Image size 250×250; bone marrow aspirate smear; brightfield microscopy, 40× oil immersion — 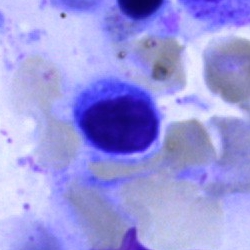 The morphological class is lymphocyte.